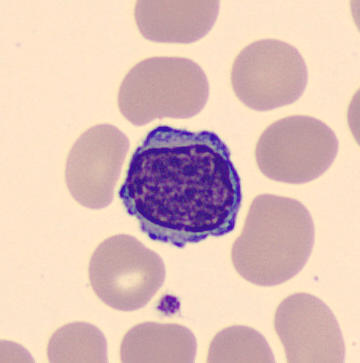

Peripheral blood film. Cell at the center identified as a lymphocyte.